40× oil immersion; bone marrow smear; 250×250
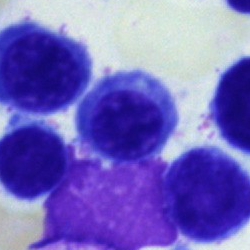
The cell is nucleated red cell.